Bone marrow smear.
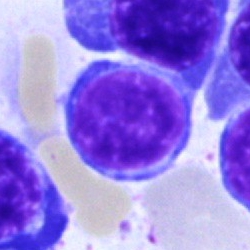
Morphological class — lymphocyte.